250 by 250 pixels. Bone marrow smear
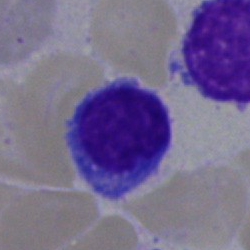 This is a lymphocyte.